Image size 250×250 · bone marrow aspirate smear · cropped around one cell: 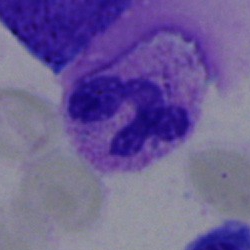
Q: What is the morphological classification of this cell?
A: Neutrophil (segmented).